Bone marrow aspirate smear:
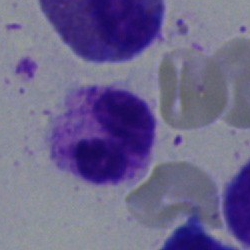
Specimen: bone marrow aspirate smear.
Cell type: polymorphonuclear neutrophil.
Lineage: myeloid.